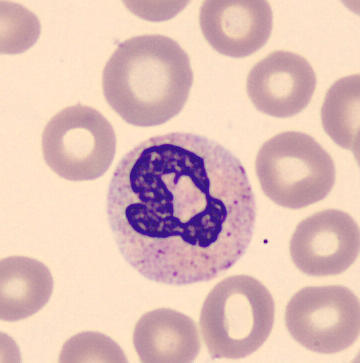Showing a polymorphonuclear neutrophil.